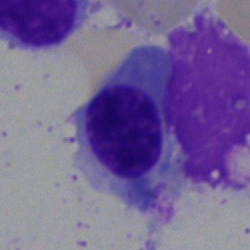Morphology → erythroblast.